Bone marrow aspirate smear:
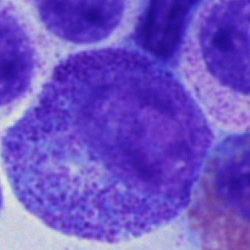

Impression → promyelocyte.